Bone marrow aspirate smear; single-cell crop; brightfield microscopy, 40× oil immersion:
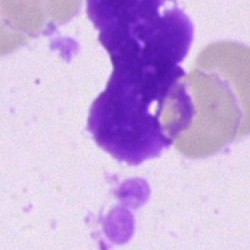

Classification = artefact.